Bone marrow aspirate smear: 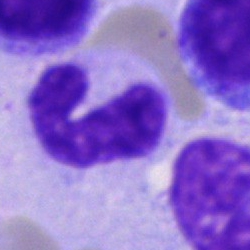

The cell shown is a neutrophil (band).